40× objective, oil immersion. Field centered on one cell. Bone marrow aspirate smear — 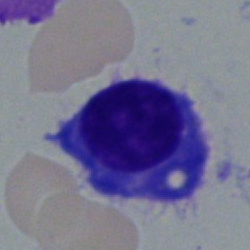Classification: plasmacyte.